Bone marrow smear: 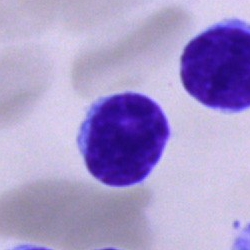
Q: What is the morphological classification of this cell?
A: This is a lymphocyte.